40× objective, oil immersion. 250×250. Bone marrow aspirate smear: 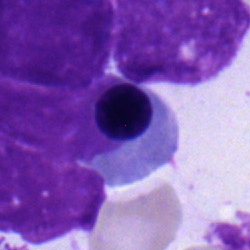
Morphological class: normoblast.